Peripheral blood smear; Romanowsky-type stain; brightfield, 100× oil-immersion objective.
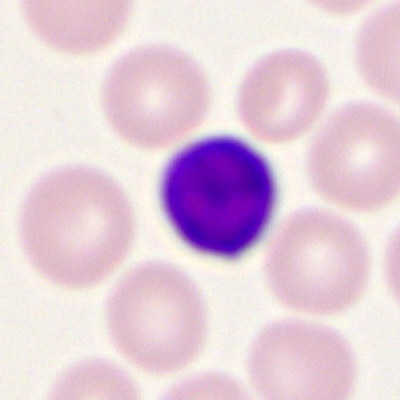

A lymphocyte.